250×250 px. Bone marrow smear — 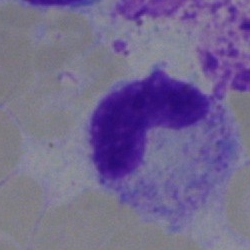

Impression → band-form neutrophil.